40× oil immersion · bone marrow aspirate smear — 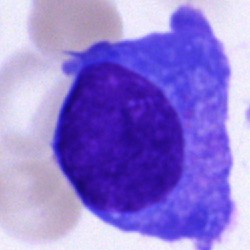 Showing a plasmacyte.